Bone marrow aspirate smear.
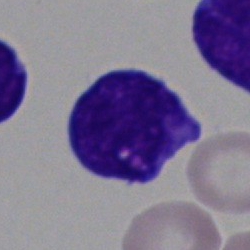Impression → blast.